250×250. Bone marrow aspirate smear. 40× oil immersion
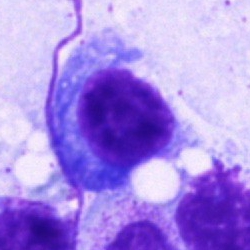

Specimen: bone marrow smear.
Cell: plasma cell.